Bone marrow aspirate smear:
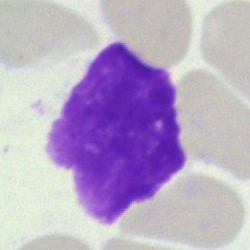 A smudge cell.